Bone marrow smear; image size 250×250:
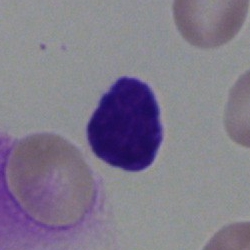 Impression → lymphocyte.